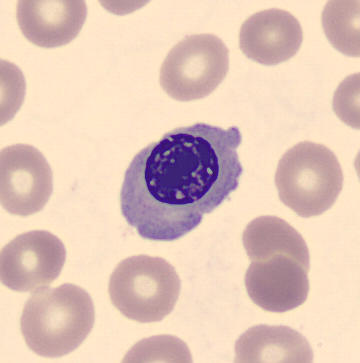

Specimen: peripheral blood film.
Classification: nucleated red cell.